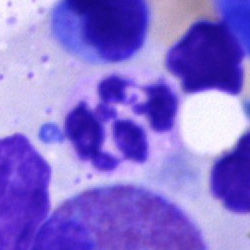 The cell shown is a polymorphonuclear neutrophil.